250×250 · bone marrow smear · May-Grünwald-Giemsa/Pappenheim stain.
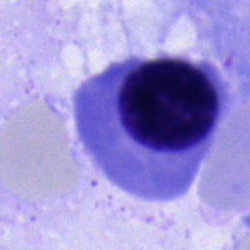
This is a nucleated red cell.